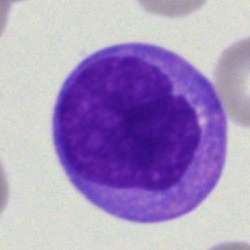

A blast on a bone marrow smear.